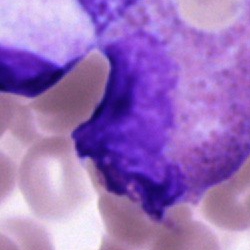 Classification — eosinophil.